Bone marrow aspirate smear: 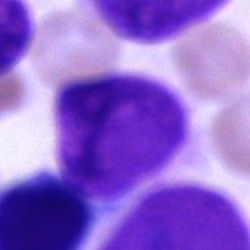{"cell_type": "artefact"}